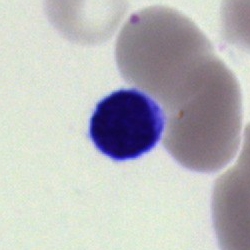Classification — artifact.